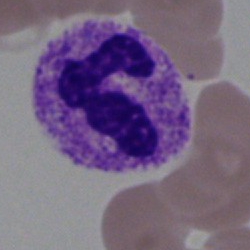

Specimen: bone marrow smear.
Cell: neutrophil (segmented).
Lineage: myeloid.